Bone marrow aspirate smear. 250 by 250 pixels. Brightfield microscopy, 40× oil immersion.
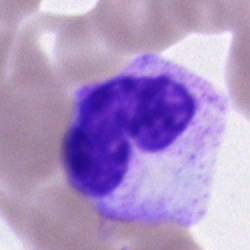 A neutrophil (segmented).